Bone marrow aspirate smear:
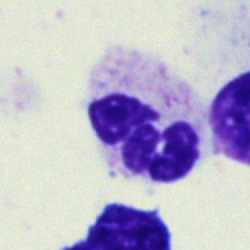
Specimen: bone marrow smear.
Cell: polymorphonuclear neutrophil.
Lineage: myeloid.